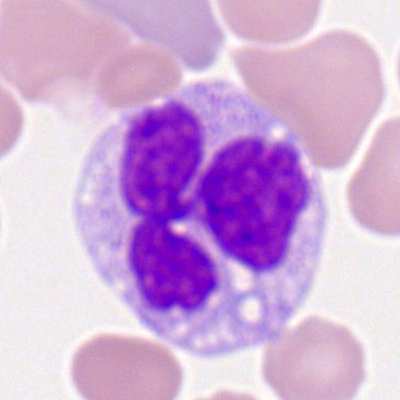

Impression → monocyte.